Bone marrow aspirate smear
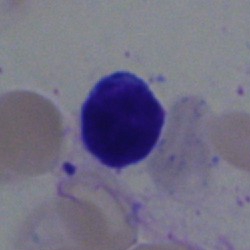Classification — lymphocyte.